Bone marrow aspirate smear.
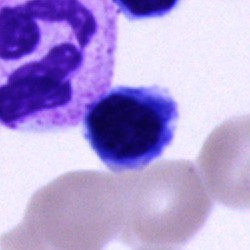 The cell shown is an erythroblast.